Bone marrow aspirate smear
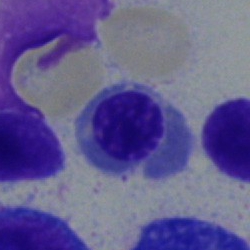

Q: Identify the cell.
A: This is a normoblast.